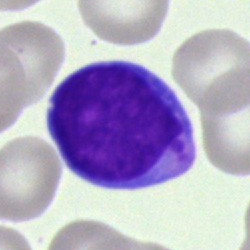 Classification — lymphocyte.